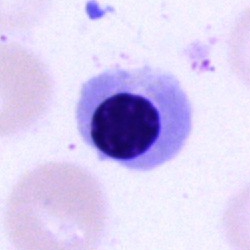 Specimen: bone marrow smear.
Morphological class: normoblast.
Lineage: erythroid.